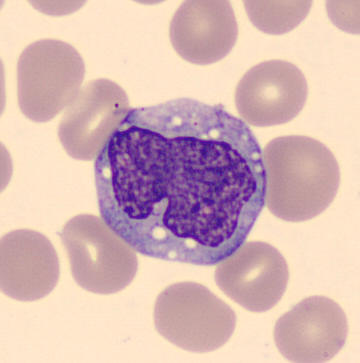 Peripheral blood film. Q: What cell is this?
A: This is a monocyte.